Bone marrow smear. Pappenheim-stained. Field centered on one cell: 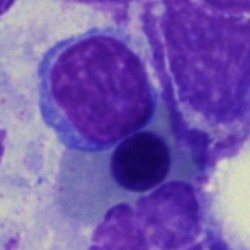
Morphology — lymphocyte.